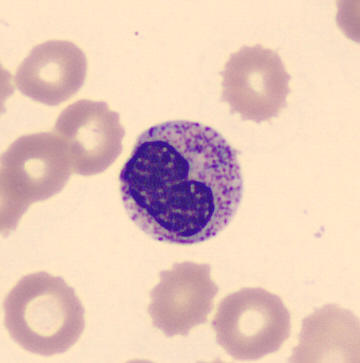 Morphological class: metamyelocyte.